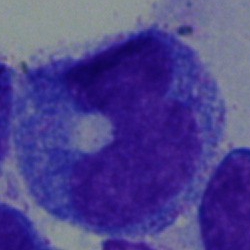 Cell: progranulocyte.